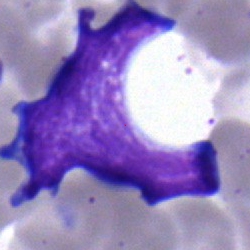
Cell — lymphocyte.